Bone marrow smear: 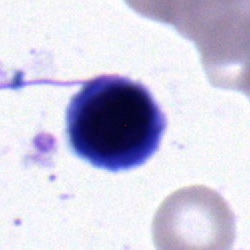Showing a normoblast.